Bone marrow smear.
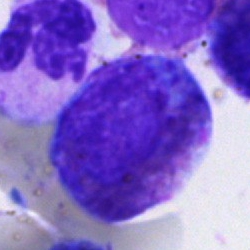
This is a promyelocyte.